Peripheral blood film — 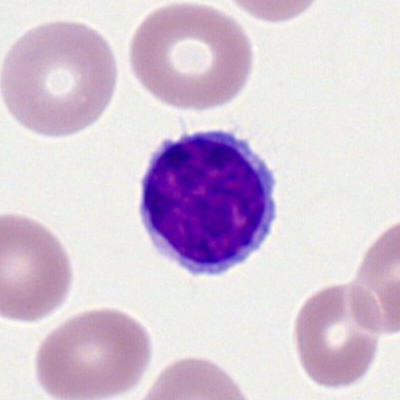

Specimen: peripheral blood smear.
Morphological class: lymphocyte.
Lineage: lymphoid.